Bone marrow smear: 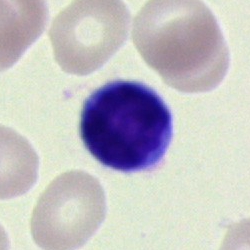

The cell is lymphocyte.